Pappenheim-stained. Bone marrow aspirate smear
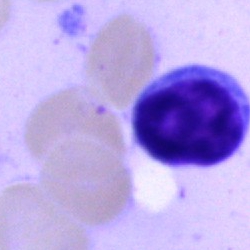 A lymphocyte.